Bone marrow aspirate smear. Brightfield microscopy, 40× oil immersion: 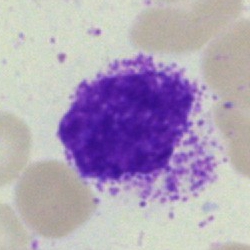Classification — artefact.